Bone marrow aspirate smear · cell of interest centered in the field: 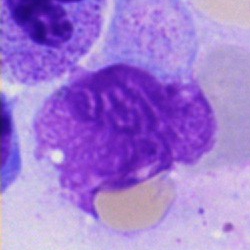

{"cell_type": "artifact"}